Bone marrow aspirate smear.
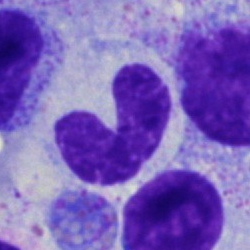 Impression — stab cell.